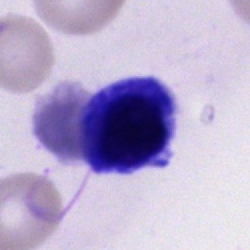Specimen: bone marrow aspirate smear.
Cell type: erythroblast.
Lineage: erythroid.